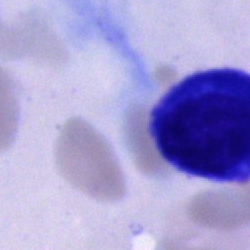

Cell: unidentifiable cell.